Bone marrow smear; brightfield, 40× oil-immersion objective; May-Grünwald-Giemsa stain
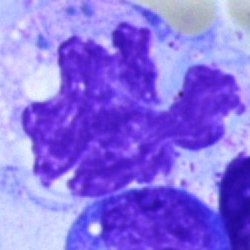Q: What cell is this?
A: Monocyte.